Bone marrow aspirate smear. 40× oil immersion — 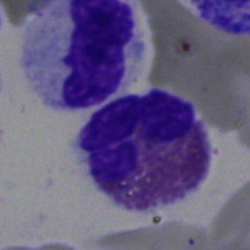Cell type — eosinophil.